Bone marrow aspirate smear:
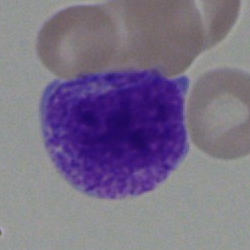 Morphology → myelocyte.